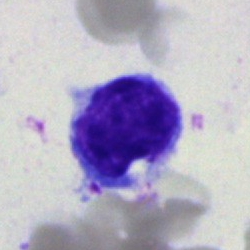Impression — lymphocyte.